Bone marrow aspirate smear
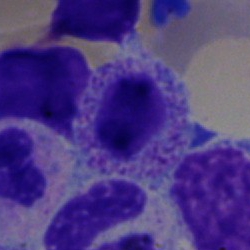

Morphological class = myelocyte.